Bone marrow aspirate smear; field centered on one cell.
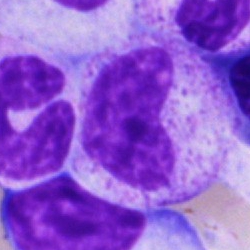
Cell type = metamyelocyte.